Peripheral blood film.
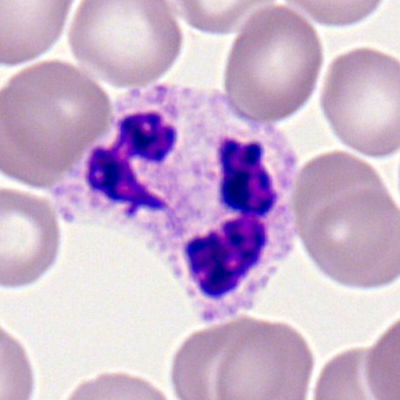Q: What is the morphological classification of this cell?
A: It is a segmented neutrophil.